Brightfield microscopy, 40× oil immersion; bone marrow aspirate smear; single-cell crop.
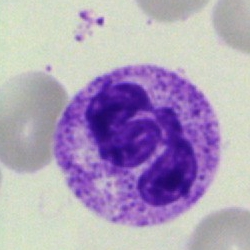Showing a neutrophil (segmented).